Bone marrow aspirate smear — 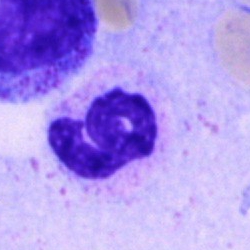 Specimen: bone marrow aspirate smear.
Cell: neutrophil (segmented).
Lineage: myeloid.